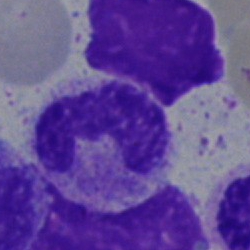Morphological class = stab cell.